Bone marrow smear — 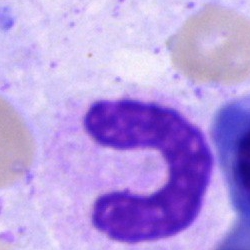
Specimen: bone marrow smear.
Morphological class: neutrophil (band).
Lineage: myeloid.